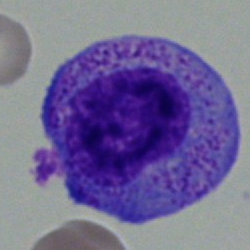

Morphology consistent with a promyelocyte.